Bone marrow aspirate smear — 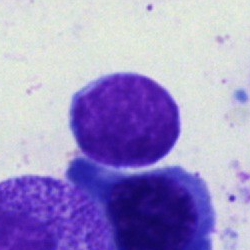 Cell at the center identified as a lymphocyte.